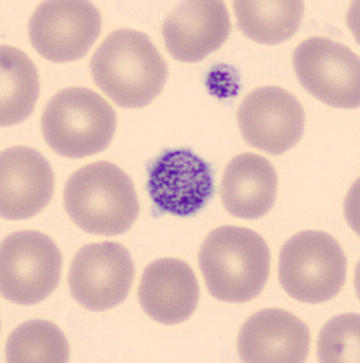

Image: MGG-stained. Specimen: peripheral blood smear.
Morphological class: platelet (thrombocyte).